40× oil immersion; bone marrow aspirate smear:
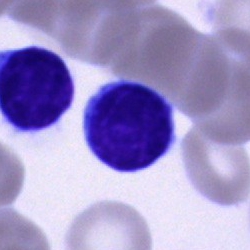
{"cell_type": "lymphocyte"}